Bone marrow smear — 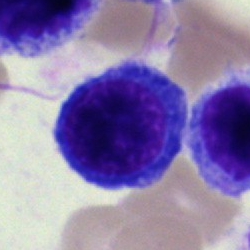 The morphological class is basophil.